Bone marrow smear — 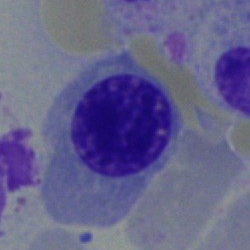 Specimen: bone marrow smear.
Morphological class: nucleated red blood cell.